Peripheral blood smear: 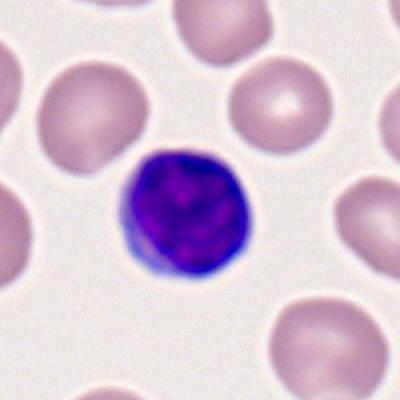

Classification: lymphocyte.